Peripheral blood smear · cell of interest centered in the field:
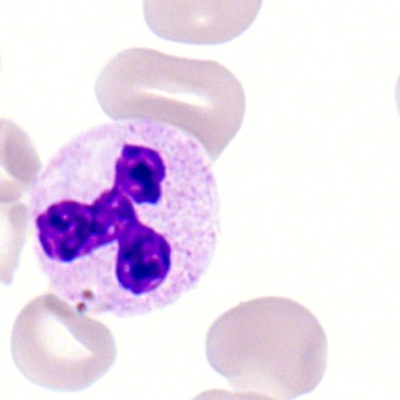Q: What is the morphological classification of this cell?
A: This is a neutrophil (segmented).